Bone marrow aspirate smear — 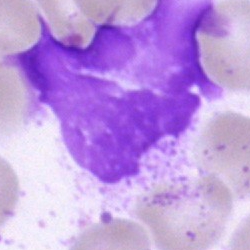

Morphology consistent with an artifact.